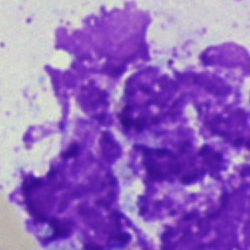Bone marrow aspirate smear, cell at the center — artefact.